Romanowsky-stained. Image size 400×400. Peripheral blood film:
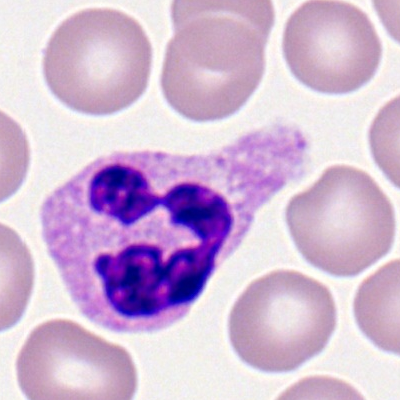
Q: What type of cell is this?
A: It is a segmented neutrophil.